Bone marrow aspirate smear; 250×250 px
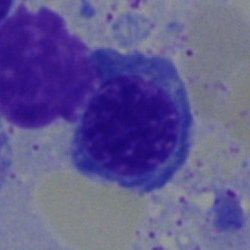
This is a nucleated red cell.